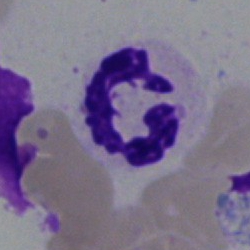Specimen: bone marrow smear.
Classification: segmented neutrophil.
Lineage: myeloid.